Brightfield microscopy, 40× oil immersion · bone marrow smear.
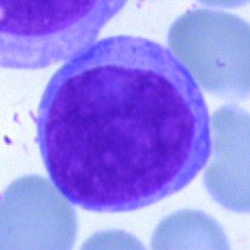
Classification: blast cell.